Bone marrow aspirate smear:
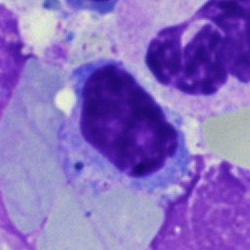 Morphology consistent with a lymphocyte.